Bone marrow aspirate smear
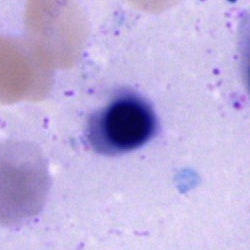 Showing an erythroblast.